Bone marrow aspirate smear.
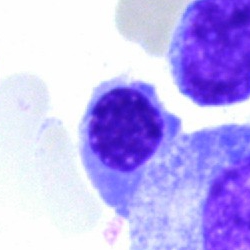

Erythroblast.